MGG-stained · bone marrow smear: 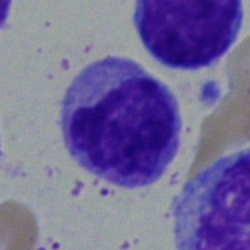Q: Identify the cell.
A: A lymphocyte.